Bone marrow smear — 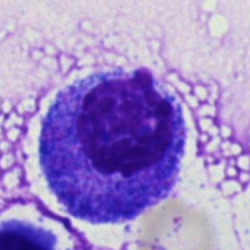
A promyelocyte.